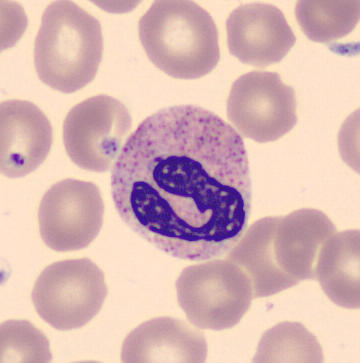

Image: Peripheral blood film; field centered on one cell. {"cell_type": "neutrophil (segmented)", "lineage": "myeloid"}